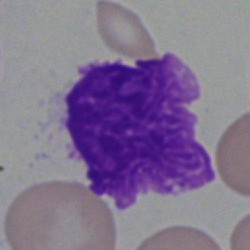Single-cell crop from a bone marrow smear: artifact.